Bone marrow aspirate smear. Pappenheim-stained.
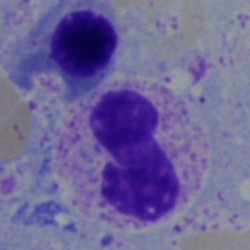Stab cell.